40× objective, oil immersion · bone marrow aspirate smear
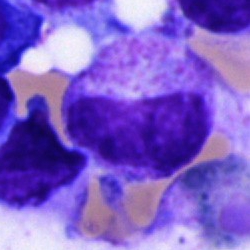 Q: Which cell type is shown here?
A: This is a metamyelocyte.